Cropped around one cell. Bone marrow smear. Image size 250×250 — 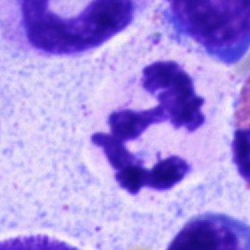

Morphological class: segmented neutrophil.